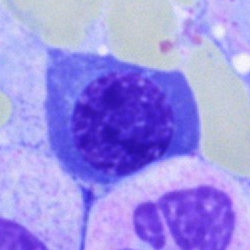 Morphological class: nucleated red blood cell.